Bone marrow aspirate smear. 40× objective, oil immersion.
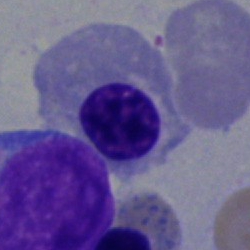

Cell type: nucleated red cell.